Bone marrow smear · May-Grünwald-Giemsa stain · 250×250:
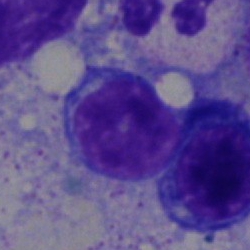

Showing a lymphocyte.